Bone marrow smear.
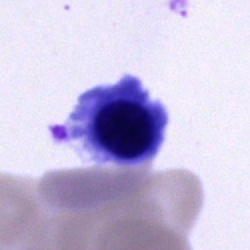 Showing an unidentifiable cell.